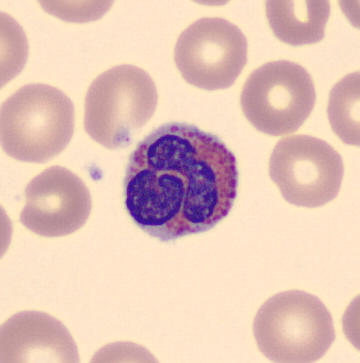

Cell type — eosinophil.